Bone marrow smear. 250×250.
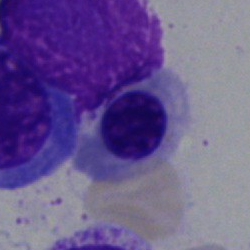 A nucleated red blood cell.